Bone marrow smear · 40× oil immersion:
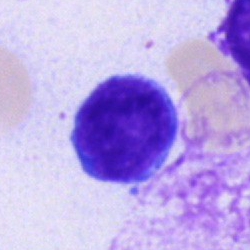Q: Which cell type is shown here?
A: This is a lymphocyte.